100× objective, oil immersion · peripheral blood smear — 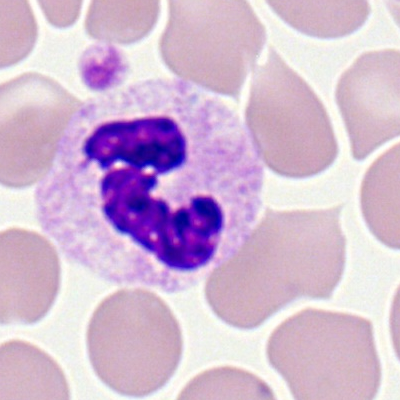Specimen: peripheral blood film.
Cell: polymorphonuclear neutrophil.
Lineage: myeloid.